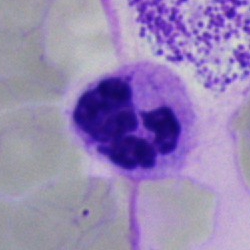Q: What is shown here?
A: Neutrophil (segmented).